Bone marrow aspirate smear:
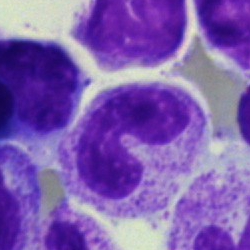Q: What cell is this?
A: Neutrophil (band).